Cell of interest centered in the field · bone marrow smear — 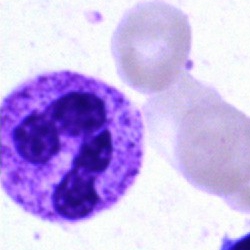
Impression → polymorphonuclear neutrophil.